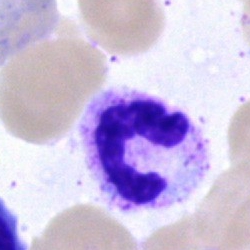 The cell shown is a neutrophil (segmented).